400 by 400 pixels. Peripheral blood smear. 100× oil immersion.
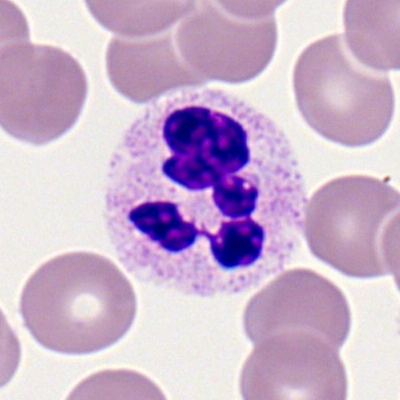
{"cell_type": "neutrophil (segmented)", "lineage": "myeloid"}